Bone marrow aspirate smear. 40× objective, oil immersion.
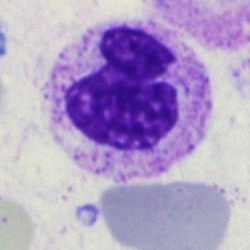
This is a band-form neutrophil.